40× oil immersion · bone marrow aspirate smear
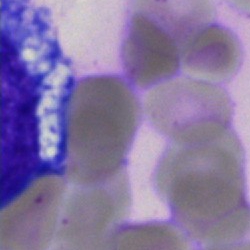 Morphological class = unidentifiable cell.